Bone marrow smear: 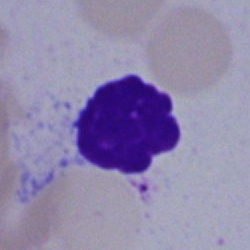
Cell type = artifact.